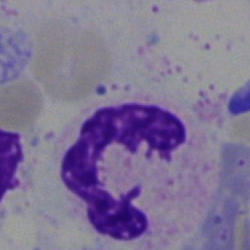

This is a polymorphonuclear neutrophil.